Pappenheim-stained; bone marrow smear
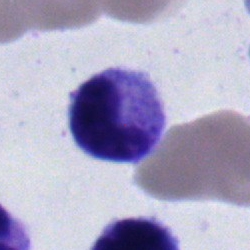The cell shown is a metamyelocyte.